Bone marrow aspirate smear.
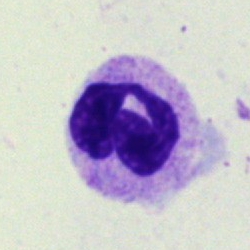Morphological class: polymorphonuclear neutrophil.